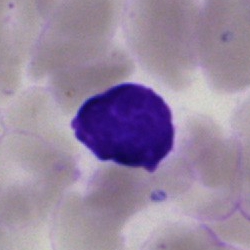 Specimen: bone marrow smear.
Cell: artifact.